Bone marrow smear
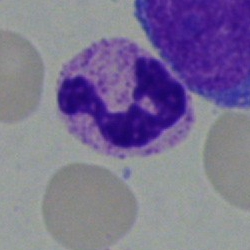{"cell_type": "segmented neutrophil", "lineage": "myeloid"}